Bone marrow smear: 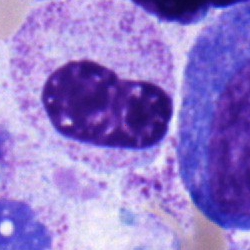
Cell = metamyelocyte.